250 by 250 pixels · May-Grünwald-Giemsa stain · bone marrow smear.
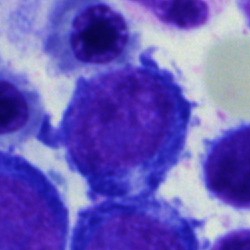Impression — proerythroblast.